Bone marrow aspirate smear; Pappenheim-stained; 250×250 — 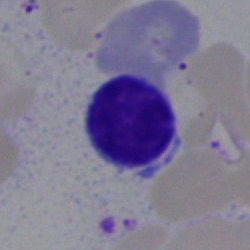

Q: Which cell type is shown here?
A: This is a lymphocyte.